250×250. Bone marrow smear
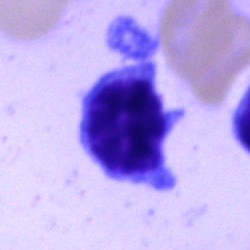

The cell shown is a lymphocyte.